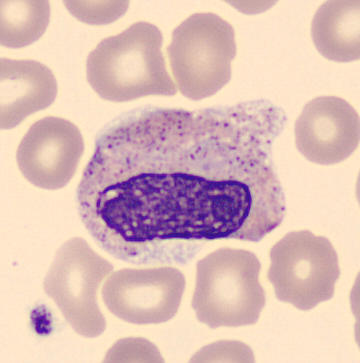Peripheral blood smear · cell of interest centered in the field.

The cell shown is a metamyelocyte.